Bone marrow aspirate smear. Image size 250×250: 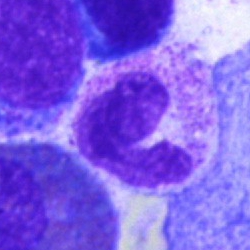Q: What is the morphological classification of this cell?
A: A band neutrophil.